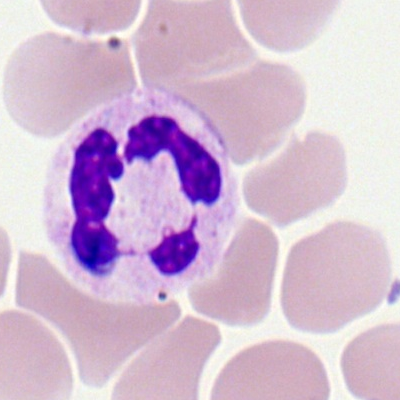Showing a polymorphonuclear neutrophil.